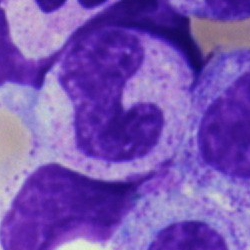

Morphology consistent with a neutrophil (band).